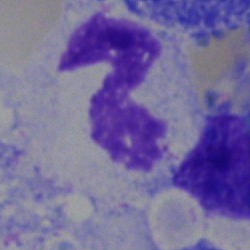Classification = polymorphonuclear neutrophil.